Peripheral blood smear: 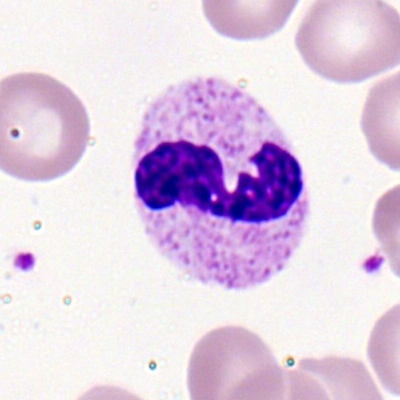Cell: neutrophil (segmented).